Image size 400×400 · Romanowsky-type stain · peripheral blood smear — 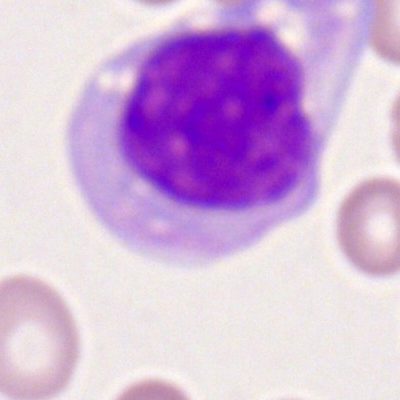Monocyte.